Peripheral blood smear — 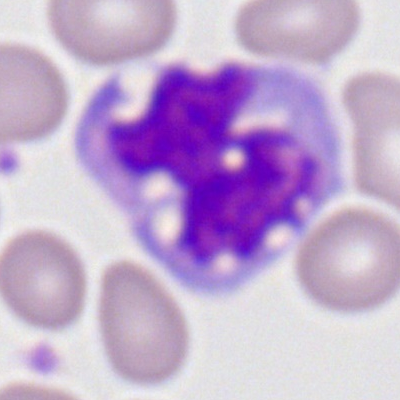Cell type: monocyte.